Bone marrow aspirate smear.
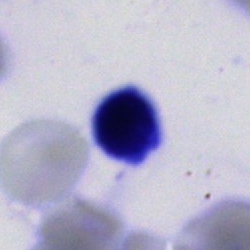

Q: What cell is this?
A: A lymphocyte.